Bone marrow smear: 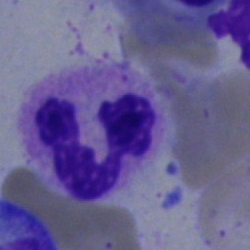The cell type is segmented neutrophil.